Bone marrow aspirate smear
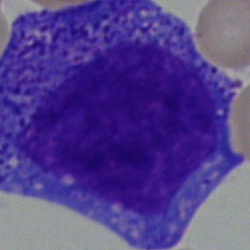
Morphology consistent with a progranulocyte.